Bone marrow smear:
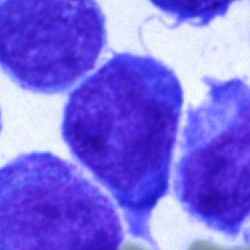 The cell shown is a blast.